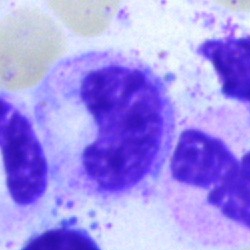Bone marrow aspirate smear, cell at the center — band neutrophil.